Bone marrow smear: 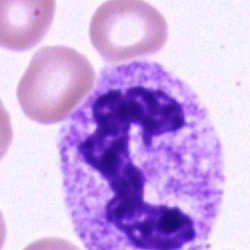

A neutrophil (segmented).